Bone marrow aspirate smear · brightfield microscopy, 40× oil immersion.
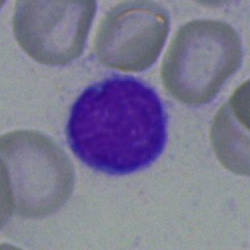

Q: What cell is this?
A: This is a lymphocyte.